Bone marrow aspirate smear.
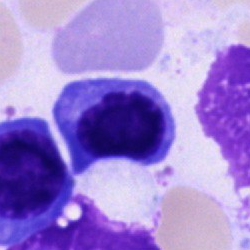 Showing an unidentifiable cell.